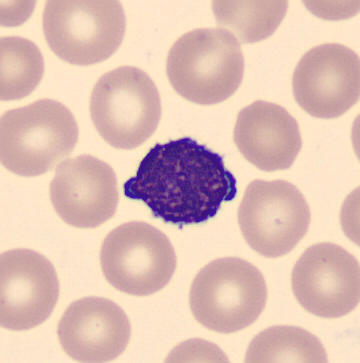Specimen: peripheral blood smear.
Cell type: lymphocyte.